Single-cell crop · bone marrow smear
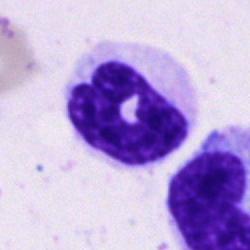The cell shown is a segmented neutrophil.